250 by 250 pixels. Bone marrow smear:
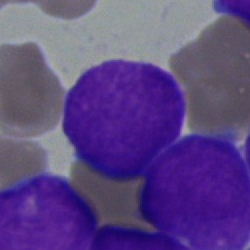 Showing a blast cell.